Bone marrow smear:
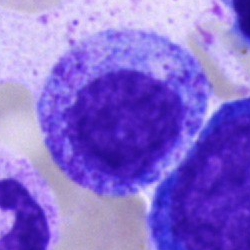 Morphology consistent with a promyelocyte.